40× objective, oil immersion · bone marrow aspirate smear — 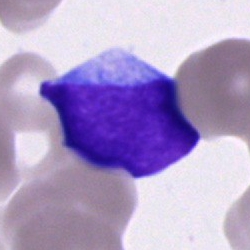 The classification is lymphocyte.